Bone marrow aspirate smear; Pappenheim-stained.
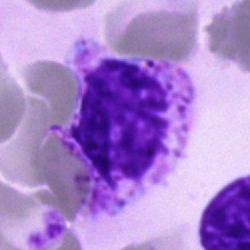
The cell shown is a segmented neutrophil.